100× objective, oil immersion; peripheral blood smear.
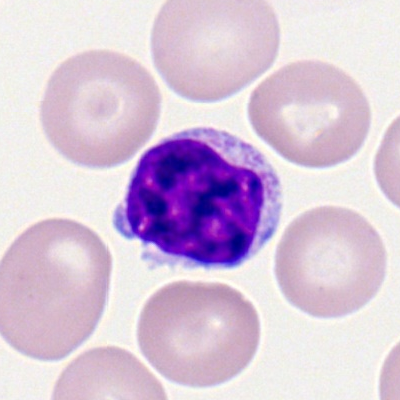

Q: What type of cell is this?
A: Lymphocyte.